Bone marrow aspirate smear:
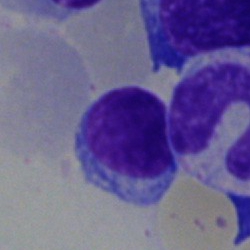 Showing a lymphocyte.